Bone marrow aspirate smear — 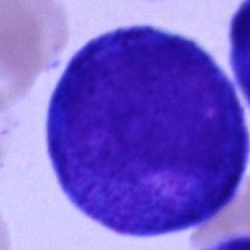
Q: What is the morphological classification of this cell?
A: Progranulocyte.